Bone marrow smear: 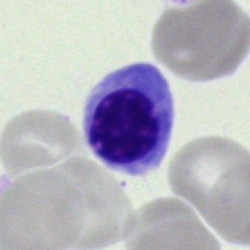
Morphology — nucleated red cell.